Bone marrow aspirate smear. 250 by 250 pixels — 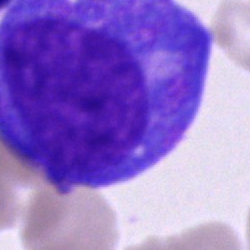
This is a promyelocyte.